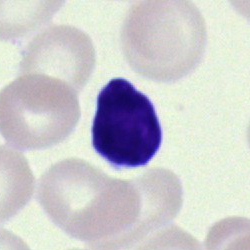
Cell — lymphocyte.